Bone marrow smear:
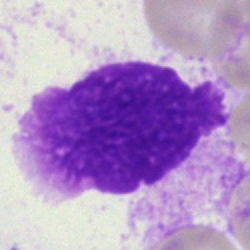 Impression → artefact.